Bone marrow aspirate smear — 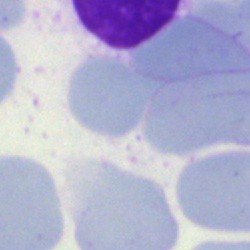Artifact.